250×250 px; bone marrow aspirate smear — 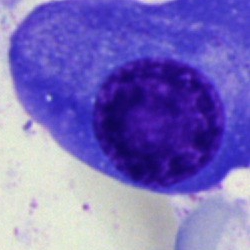
Showing a plasma cell.